Peripheral blood smear. 400 by 400 pixels. Romanowsky-stained.
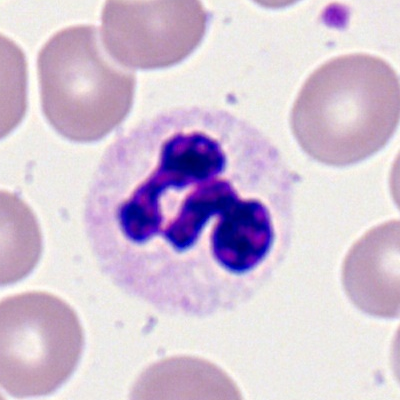
Specimen: peripheral blood film.
Cell: neutrophil (segmented).
Lineage: myeloid.